Bone marrow aspirate smear.
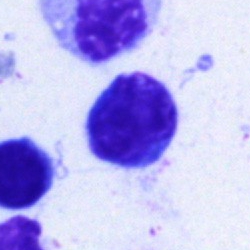

Cell at the center identified as a lymphocyte.